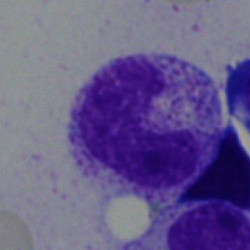
The morphological class is neutrophil (band).